Bone marrow smear. 250×250.
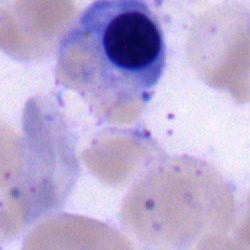The cell type is erythroblast.